Bone marrow aspirate smear.
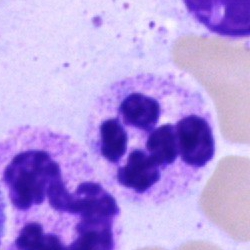
Polymorphonuclear neutrophil.